Bone marrow aspirate smear — 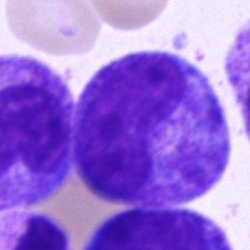

Specimen: bone marrow aspirate smear.
Cell: promyelocyte.
Lineage: myeloid.